Bone marrow aspirate smear.
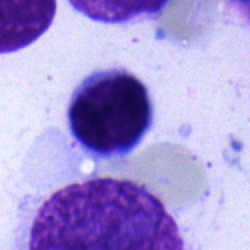
Impression → lymphocyte.